Bone marrow aspirate smear
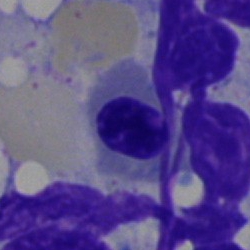
{"cell_type": "nucleated red cell", "lineage": "erythroid"}